Bone marrow smear: 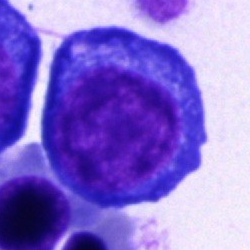 Pronormoblast.